Bone marrow smear:
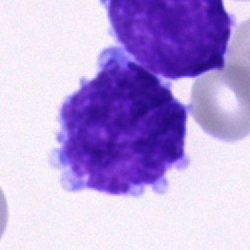

A blast.